Bone marrow aspirate smear — 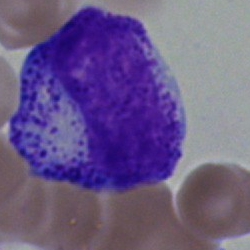Showing a metamyelocyte.